Bone marrow aspirate smear.
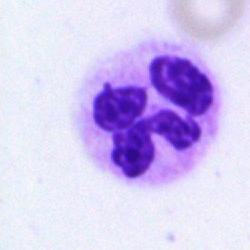
Cell type: polymorphonuclear neutrophil.